250×250; bone marrow smear; cropped around one cell — 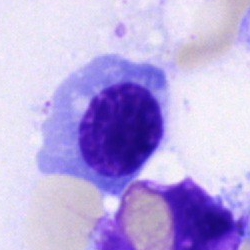
Nucleated red blood cell.